Bone marrow smear: 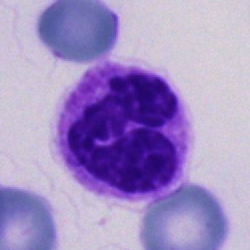Showing a neutrophil (segmented).